Peripheral blood smear; single-cell crop.
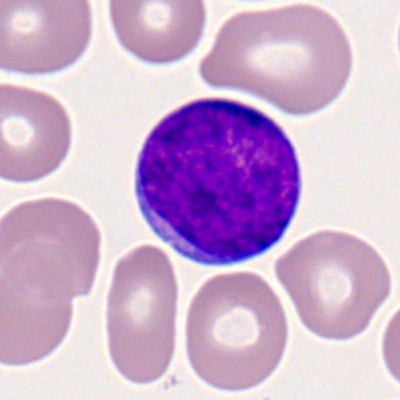
{"cell_type": "myeloblast", "lineage": "myeloid"}